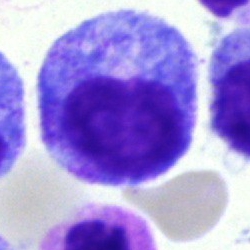
The morphological class is myelocyte.